Peripheral blood film · Romanowsky stain
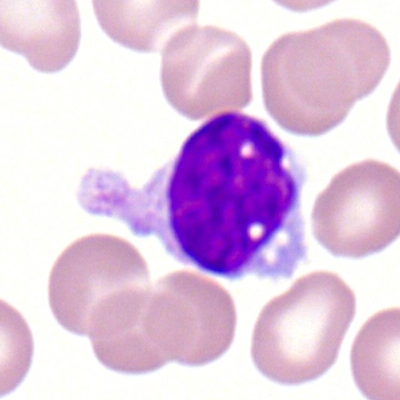Morphology — lymphocyte.